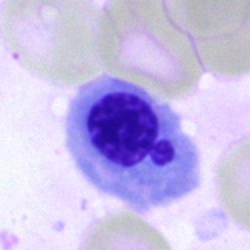Morphology → nucleated red blood cell.